Cell of interest centered in the field; image size 250×250; bone marrow smear
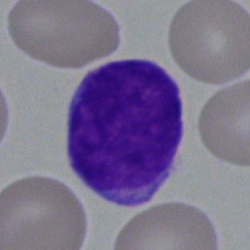Q: What is the morphological classification of this cell?
A: This is a blast.